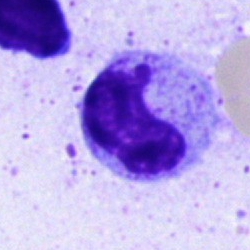Q: What type of cell is this?
A: This is a segmented neutrophil.